Bone marrow aspirate smear; 40× oil immersion; MGG-stained.
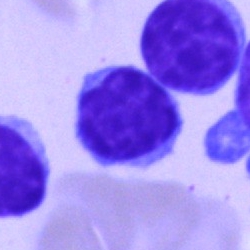 Lymphocyte.